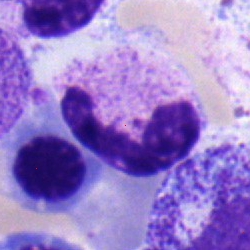 Cell at the center identified as a polymorphonuclear neutrophil.